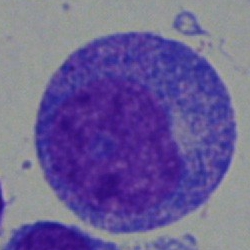
Cell at the center identified as a promyelocyte.